May-Grünwald-Giemsa stain · bone marrow aspirate smear · field centered on one cell: 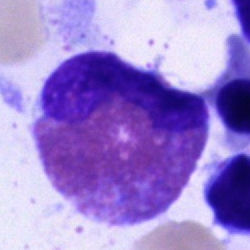 Morphological class: eosinophil.